40× objective, oil immersion · 250×250 px · bone marrow aspirate smear
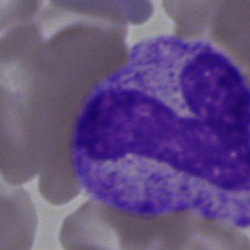Specimen: bone marrow aspirate smear.
Morphological class: stab cell.